Pappenheim-stained. Bone marrow aspirate smear: 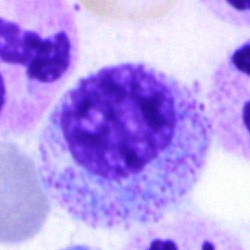The cell shown is a myelocyte.